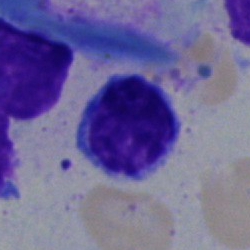 Classification = lymphocyte.